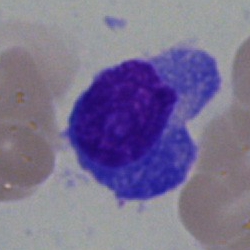 Cell — plasma cell.